Bone marrow aspirate smear:
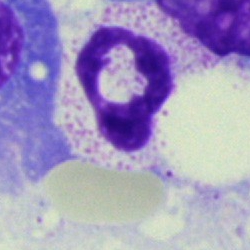

This is a segmented neutrophil.